Pappenheim-stained; single-cell crop; bone marrow aspirate smear — 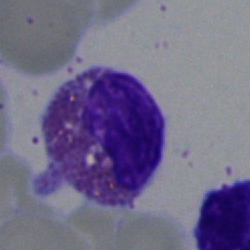 Specimen: bone marrow aspirate smear.
Cell: eosinophil.
Lineage: myeloid.